Bone marrow aspirate smear; 40× objective, oil immersion: 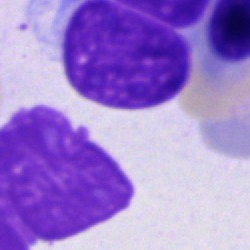

Q: What is shown here?
A: An artefact.